Bone marrow smear
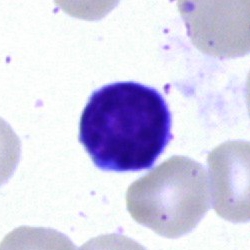Cell: lymphocyte.